40× oil immersion. Bone marrow aspirate smear: 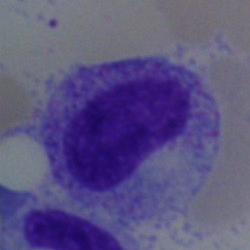
Morphology consistent with a metamyelocyte.